Pappenheim-stained; 40× oil immersion; bone marrow smear: 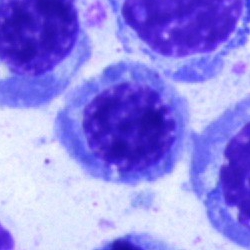

The classification is normoblast.